Bone marrow aspirate smear. 250×250. Brightfield, 40× oil-immersion objective
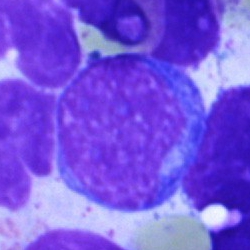
Q: What is the morphological classification of this cell?
A: Nucleated red cell.